Bone marrow smear: 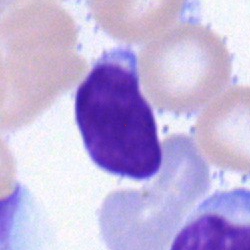

Showing a lymphocyte.